Bone marrow aspirate smear — 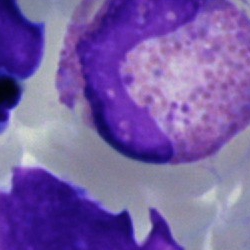

Classification: eosinophilic granulocyte.